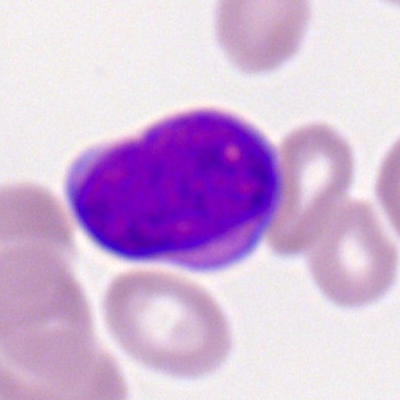

Q: What cell is this?
A: It is a myeloid blast.